Pappenheim-stained. Bone marrow smear
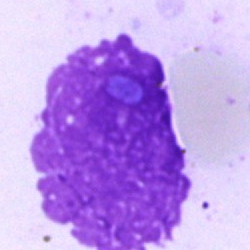Cell: artefact.